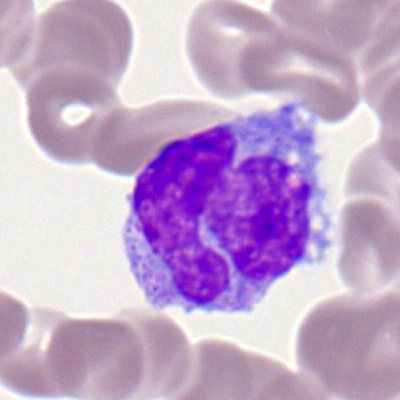 The cell is monocyte.